Bone marrow aspirate smear; brightfield microscopy, 40× oil immersion; MGG-stained — 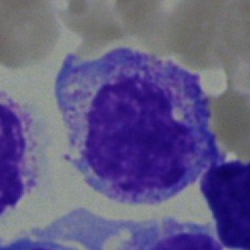 Morphological class = myelocyte.